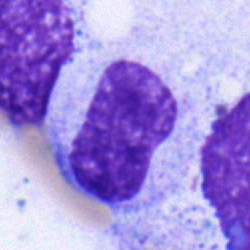
Classification — metamyelocyte.